Image size 250×250; bone marrow smear — 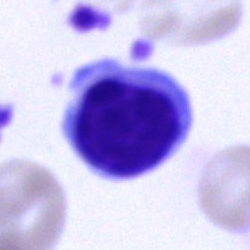A lymphocyte.